Bone marrow smear:
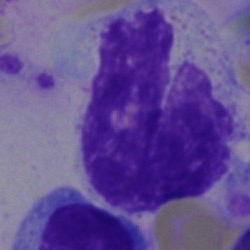Showing an artefact.